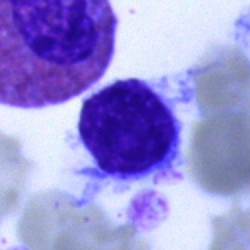Specimen: bone marrow smear.
Morphological class: lymphocyte.
Lineage: lymphoid.